May-Grünwald-Giemsa/Pappenheim stain. Bone marrow aspirate smear. Cell of interest centered in the field: 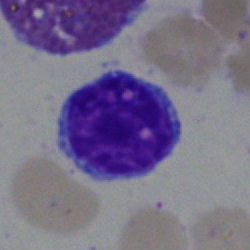

This is a lymphocyte.